Bone marrow smear: 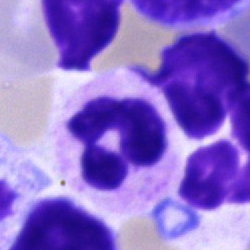Cell type: polymorphonuclear neutrophil.